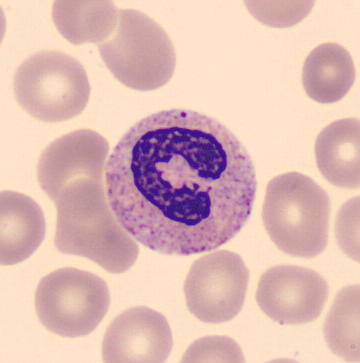

Morphology consistent with a stab cell.
Preparation: Peripheral blood film. May-Grünwald-Giemsa-stained. 360×363.